Bone marrow smear: 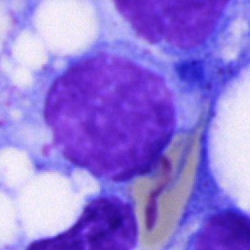Q: What is shown here?
A: It is a blast cell.